Bone marrow aspirate smear: 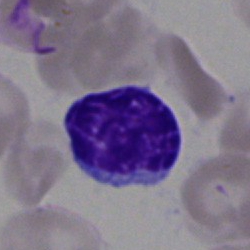

Lymphocyte.